Brightfield, 40× oil-immersion objective; bone marrow smear
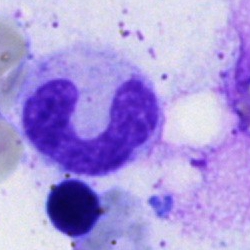

Impression — stab cell.